Bone marrow aspirate smear — 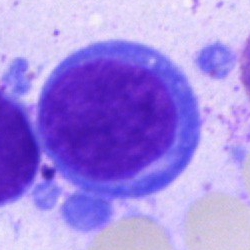
Cell = blast.